Bone marrow aspirate smear — 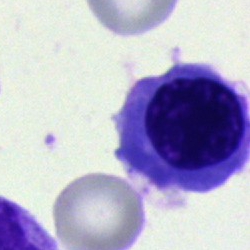 This is an erythroblast.